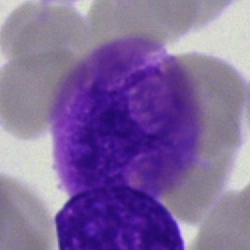Cell at the center identified as an artifact.